250 by 250 pixels. Brightfield, 40× oil-immersion objective. Bone marrow aspirate smear:
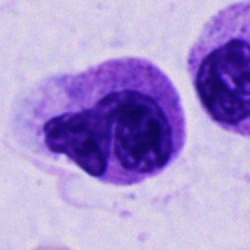
This is a polymorphonuclear neutrophil.